Brightfield, 40× oil-immersion objective; bone marrow aspirate smear
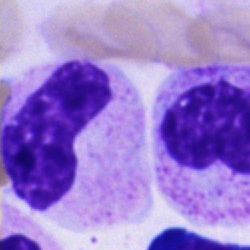Specimen: bone marrow aspirate smear.
Cell: unidentifiable cell.